Bone marrow smear; 250×250 px — 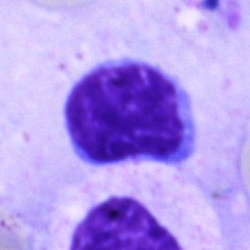
{"cell_type": "lymphocyte", "lineage": "lymphoid"}